Bone marrow smear:
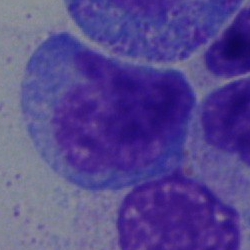

The cell shown is a blast.